Peripheral blood film
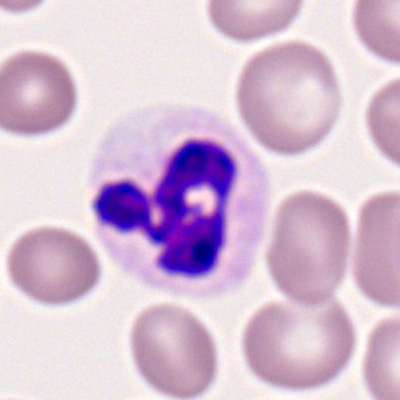Cell — polymorphonuclear neutrophil.